May-Grünwald-Giemsa stain; 40× objective, oil immersion; bone marrow aspirate smear.
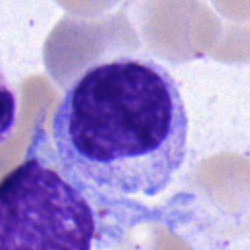

Morphology — myelocyte.